Bone marrow aspirate smear. 250×250 px: 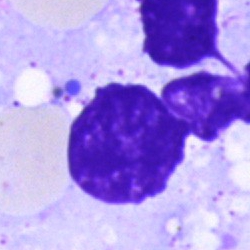

Impression — artefact.